Peripheral blood smear — 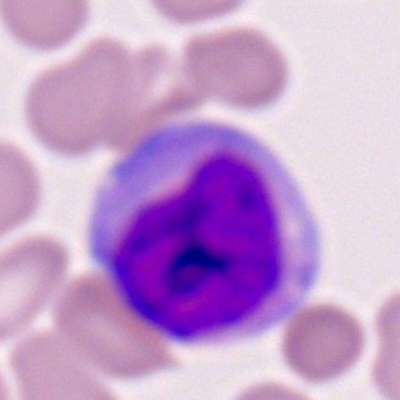Morphological class = monocyte.